Bone marrow smear; 250×250 — 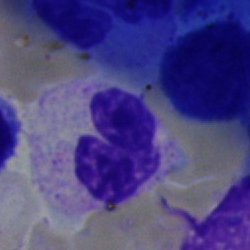 Q: What cell is this?
A: Band-form neutrophil.